Bone marrow aspirate smear. Brightfield microscopy, 40× oil immersion:
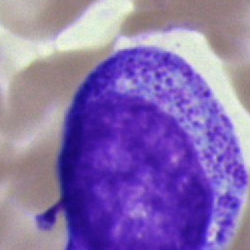Cell — progranulocyte.